Peripheral blood film: 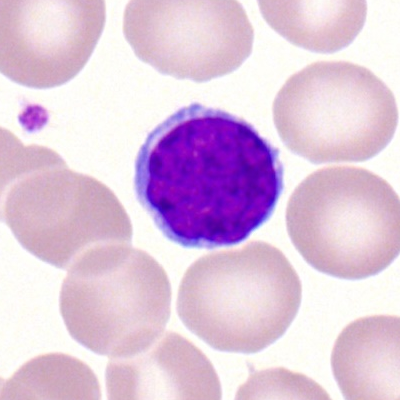 Cell = typical lymphocyte.